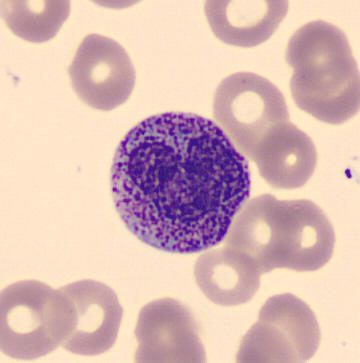Impression → metamyelocyte.